Bone marrow smear: 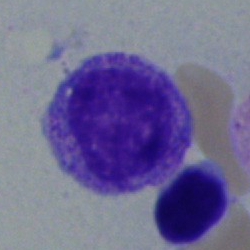

Myelocyte.